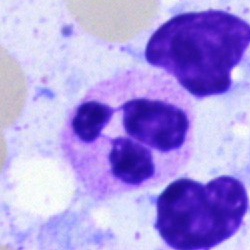

Impression — polymorphonuclear neutrophil.